Bone marrow aspirate smear.
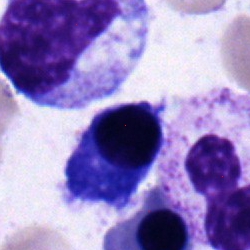Morphology consistent with a plasmacyte.